Bone marrow smear: 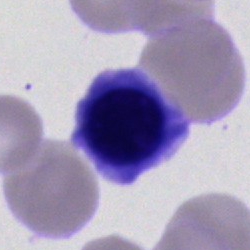Nucleated red cell.